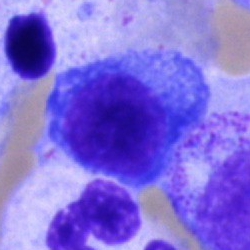

A plasmacyte.